Bone marrow smear; brightfield microscopy, 40× oil immersion; cropped around one cell.
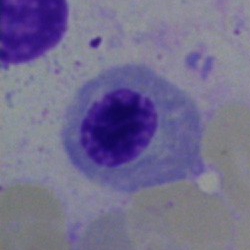 Morphological class = normoblast.